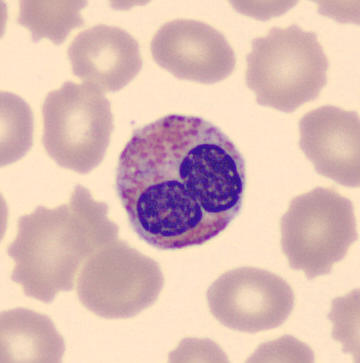

Peripheral blood film.
The cell shown is an eosinophilic granulocyte.